Bone marrow smear: 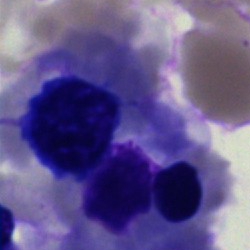Cell at the center identified as an artifact.